Peripheral blood smear.
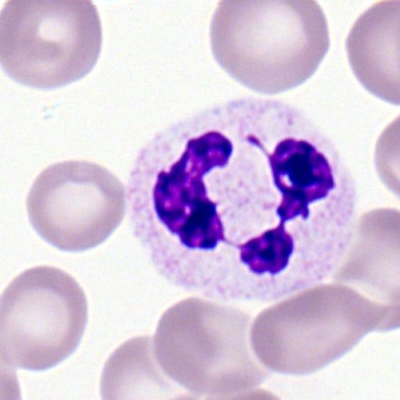
Morphological class = neutrophil (segmented).